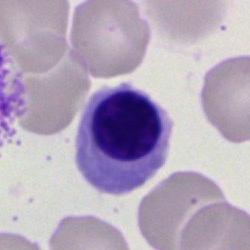 Bone marrow aspirate smear, cell at the center — nucleated red cell.